Cell of interest centered in the field · bone marrow aspirate smear · 250×250: 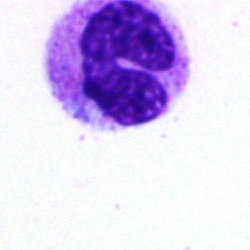The morphological class is neutrophil (segmented).